Bone marrow aspirate smear
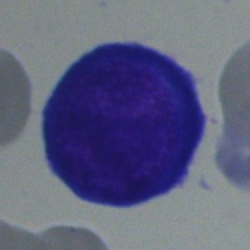Specimen: bone marrow smear.
Morphological class: pronormoblast.
Lineage: erythroid.